Bone marrow smear:
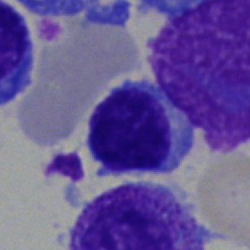

Cell type: lymphocyte.